Bone marrow aspirate smear; MGG-stained
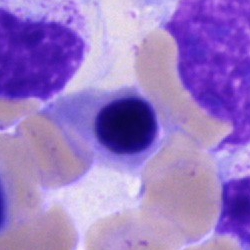 This is a nucleated red blood cell.